Bone marrow aspirate smear. MGG-stained
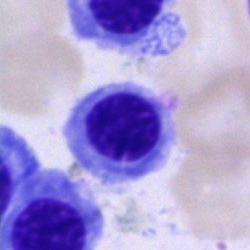This is a nucleated red blood cell.